Single-cell crop; bone marrow smear:
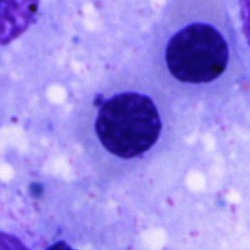

The classification is erythroblast.